Bone marrow aspirate smear:
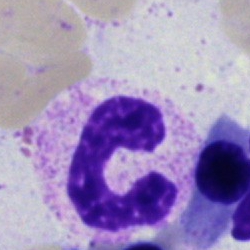 {"cell_type": "neutrophil (band)"}